Image size 250×250 · bone marrow smear: 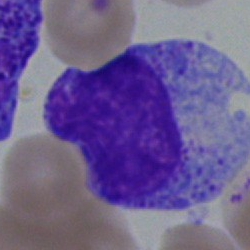
Cell at the center identified as a myelocyte.